Bone marrow aspirate smear:
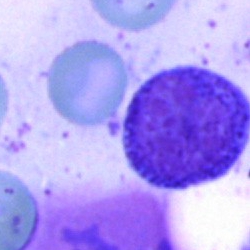 The morphological class is unidentifiable cell.